Peripheral blood film:
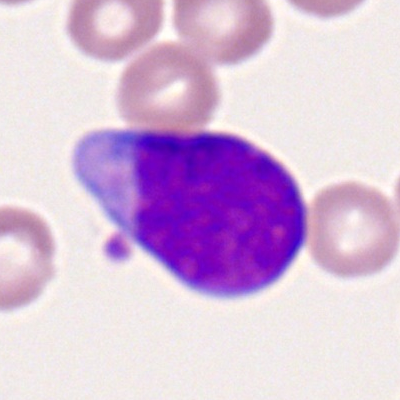Q: What is shown here?
A: It is a myeloblast.